Bone marrow aspirate smear: 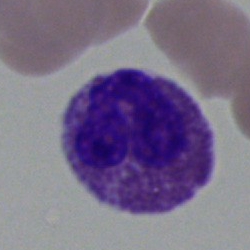
Cell type — eosinophilic granulocyte.